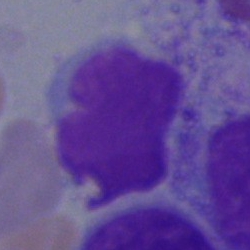
Cell at the center identified as an artefact.